Bone marrow smear: 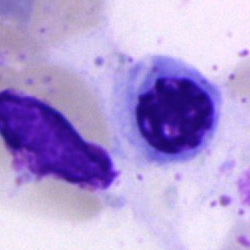Q: What is shown here?
A: A nucleated red cell.